Bone marrow aspirate smear · cell of interest centered in the field · brightfield, 40× oil-immersion objective.
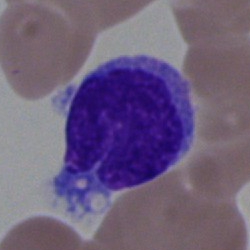Monocyte.